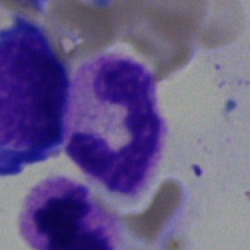
The cell is segmented neutrophil.